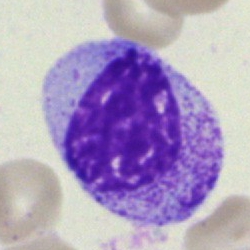Q: Identify the cell.
A: This is a myelocyte.